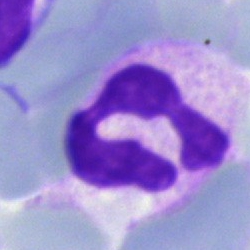

Morphological class = polymorphonuclear neutrophil.